Bone marrow smear
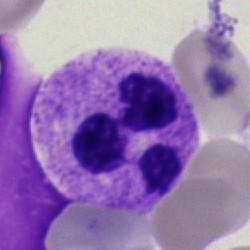The cell shown is a segmented neutrophil.